Romanowsky-type stain; peripheral blood film; 400×400.
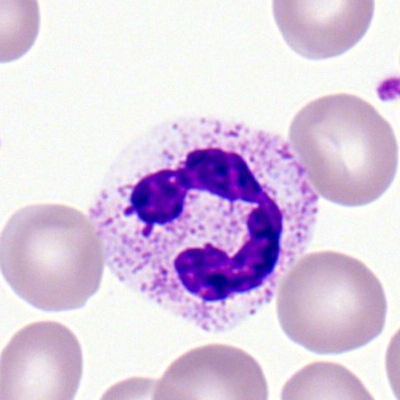
Classification: polymorphonuclear neutrophil.